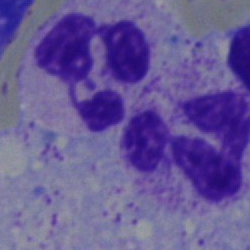 Morphological class = segmented neutrophil.